Bone marrow smear; May-Grünwald-Giemsa/Pappenheim stain; 40× oil immersion:
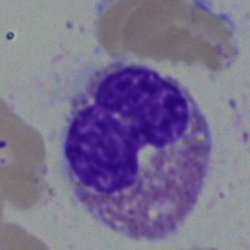 Q: What type of cell is this?
A: It is an eosinophil.